Bone marrow smear · May-Grünwald-Giemsa/Pappenheim stain · 40× oil immersion — 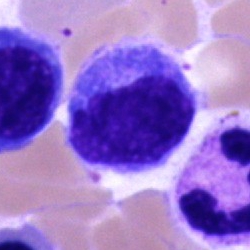 Q: What is the morphological classification of this cell?
A: A monocyte.